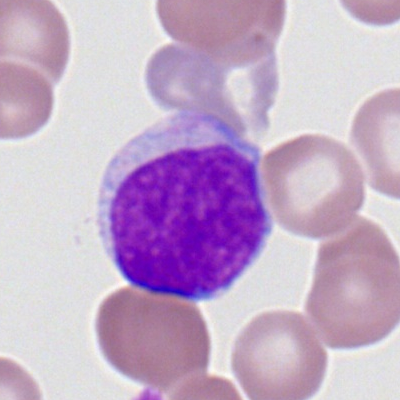 Myeloblast.